Pappenheim-stained; bone marrow smear.
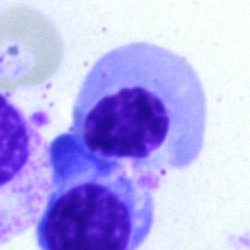 Morphological class — erythroblast.